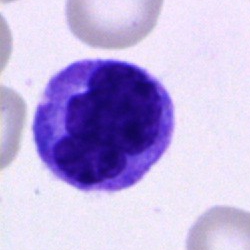
Cell type = monocyte.